Bone marrow smear · brightfield microscopy, 40× oil immersion · MGG-stained.
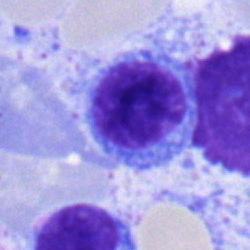
Cell: lymphocyte.